Bone marrow aspirate smear — 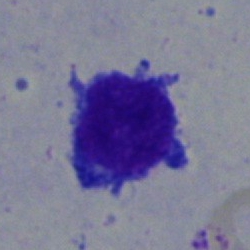
Lymphocyte.